Bone marrow aspirate smear; cell of interest centered in the field — 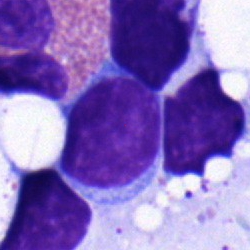
{"cell_type": "lymphocyte"}